Field centered on one cell; 250×250 px; bone marrow aspirate smear
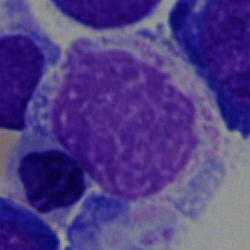 Showing an artefact.